Brightfield microscopy, 40× oil immersion. Bone marrow smear.
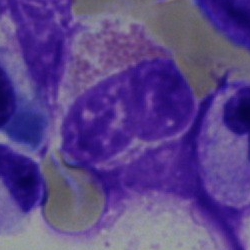
The cell shown is an eosinophilic granulocyte.